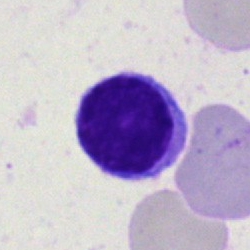 Q: Which cell type is shown here?
A: Lymphocyte.